Bone marrow smear
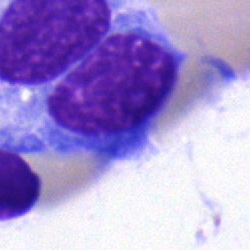
Specimen: bone marrow smear.
Classification: plasmacyte.